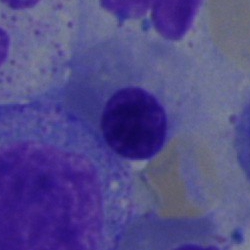

Q: Which cell type is shown here?
A: Nucleated red cell.